Bone marrow smear
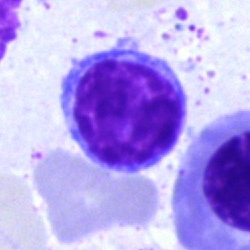
Specimen: bone marrow aspirate smear.
Classification: lymphocyte.
Lineage: lymphoid.